Bone marrow smear:
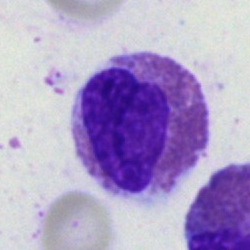Specimen: bone marrow aspirate smear.
Cell: eosinophilic granulocyte.